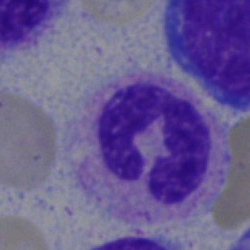Q: What type of cell is this?
A: This is a polymorphonuclear neutrophil.